Bone marrow aspirate smear
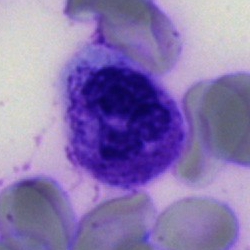 Impression — segmented neutrophil.